Bone marrow aspirate smear:
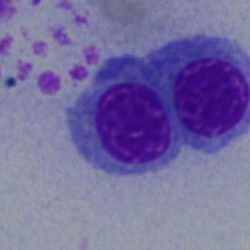 Specimen: bone marrow smear.
Morphological class: normoblast.